Bone marrow aspirate smear.
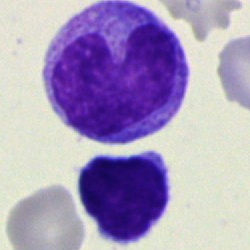{"cell_type": "lymphocyte"}